Bone marrow aspirate smear.
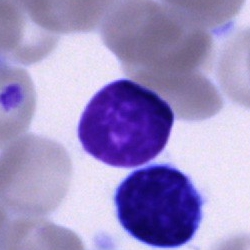
Morphology — lymphocyte.